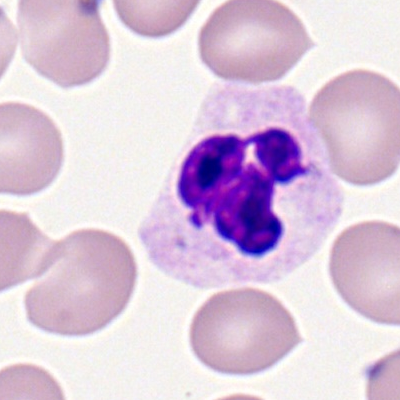

The cell is segmented neutrophil.